Bone marrow aspirate smear: 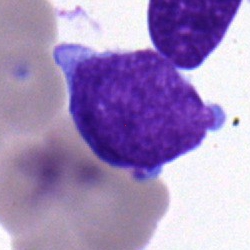 Morphology consistent with a blast.